Bone marrow smear:
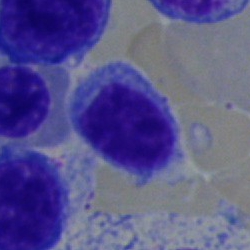
Morphology consistent with a normoblast.